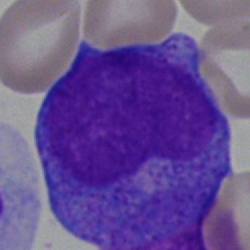 The morphological class is promyelocyte.